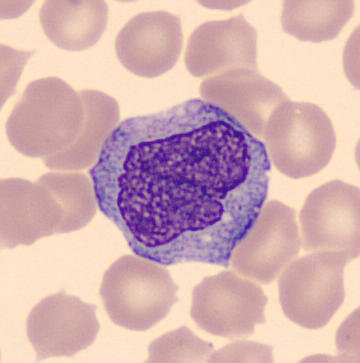 Monocyte. Acquisition: Peripheral blood film.